Bone marrow smear; field centered on one cell; brightfield, 40× oil-immersion objective — 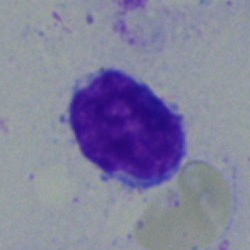

Impression → blast cell.